Brightfield microscopy, 40× oil immersion. Bone marrow smear. Cell of interest centered in the field.
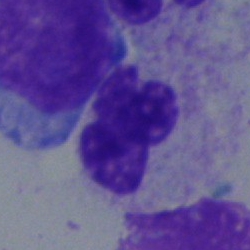Showing a neutrophil (segmented).